Peripheral blood film. Romanowsky-type stain:
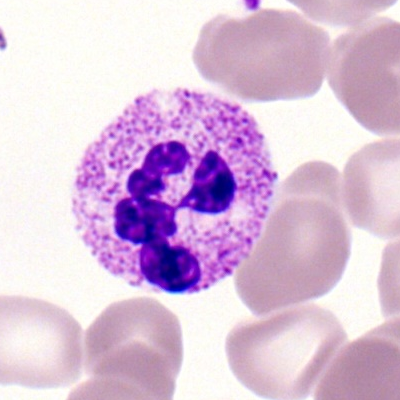Q: What is the morphological classification of this cell?
A: This is a segmented neutrophil.